40× objective, oil immersion; bone marrow aspirate smear: 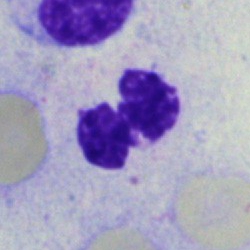This is a polymorphonuclear neutrophil.